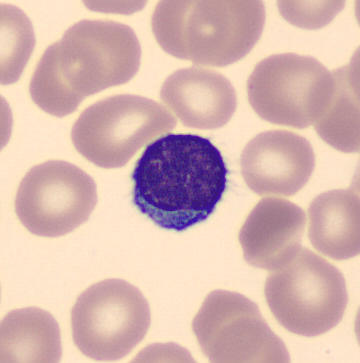
Specimen: peripheral blood smear.
Cell: lymphocyte.